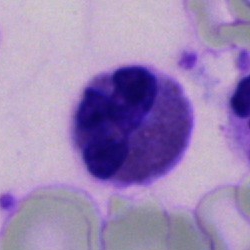

Specimen: bone marrow smear.
Morphological class: eosinophil.